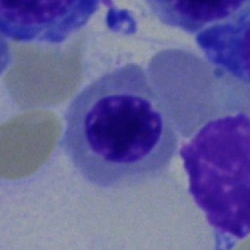
Cell type = normoblast.